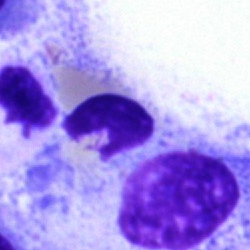
Q: What is shown here?
A: An artefact.